Peripheral blood film:
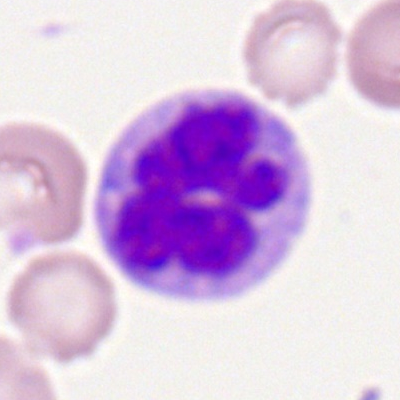Cell at the center identified as a monocyte.